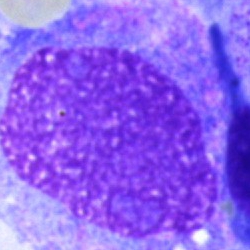 An artefact.